Romanowsky-stained · peripheral blood film · 400×400 px:
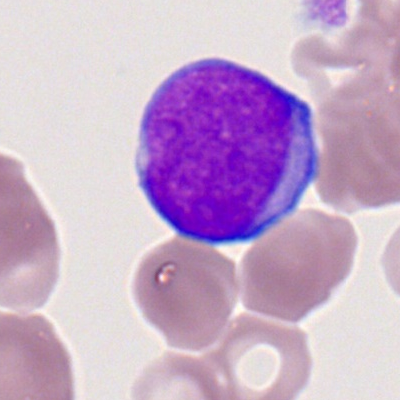

Myeloid blast.